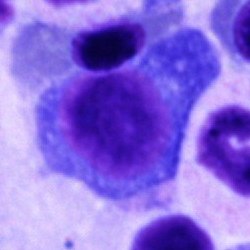

Cell at the center identified as a plasmacyte.